Bone marrow aspirate smear.
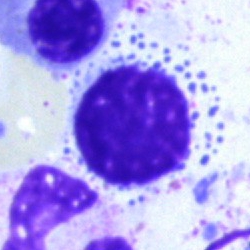{"cell_type": "artifact"}